Bone marrow smear: 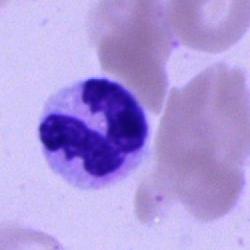
Cell at the center identified as a polymorphonuclear neutrophil.